Bone marrow aspirate smear. MGG-stained:
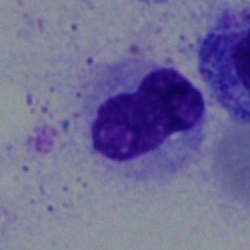 This is a neutrophil (band).